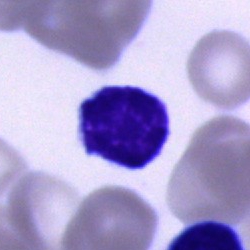Morphology — lymphocyte.